Bone marrow smear:
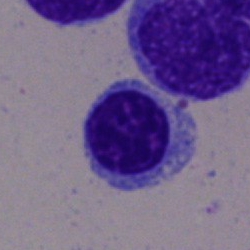
The morphological class is lymphocyte.